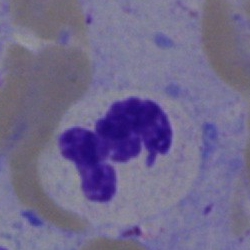
Bone marrow smear showing a segmented neutrophil.